Bone marrow smear. Field centered on one cell: 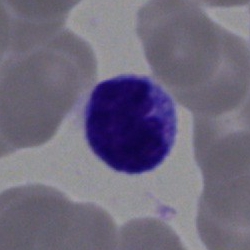
Morphology consistent with a lymphocyte.